May-Grünwald-Giemsa/Pappenheim stain. Bone marrow aspirate smear — 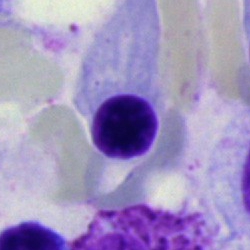Morphology consistent with a nucleated red blood cell.